May-Grünwald-Giemsa stain; bone marrow smear: 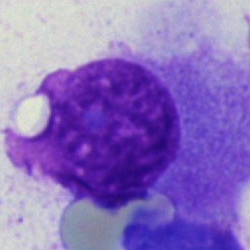
Morphological class = artifact.